MGG-stained. Bone marrow smear
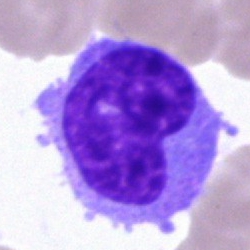 Morphological class: monocyte.